Bone marrow aspirate smear
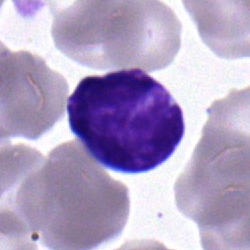 Morphology — lymphocyte.